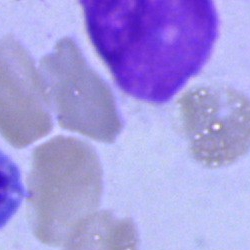Showing an artifact.